Bone marrow smear: 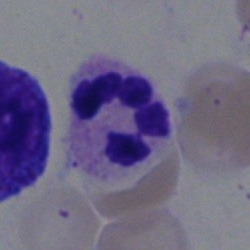Cell: neutrophil (segmented).